Bone marrow aspirate smear. May-Grünwald-Giemsa/Pappenheim stain:
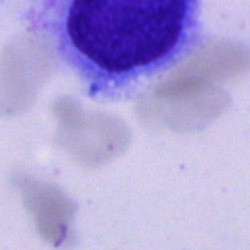 The cell shown is an artifact.